Bone marrow aspirate smear.
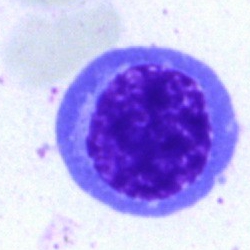 Q: What cell is this?
A: Erythroblast.